Bone marrow aspirate smear · 250×250 — 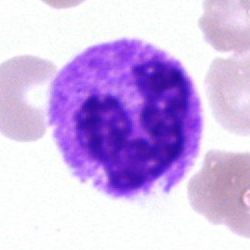

Impression → neutrophil (segmented).